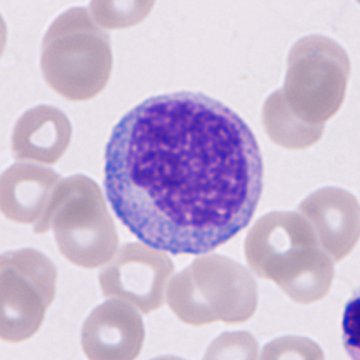 Morphology — immature granulocyte.

Acquisition: 360 by 360 pixels. Peripheral blood film.